Bone marrow smear.
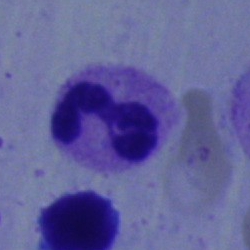 Morphology consistent with a neutrophil (segmented).